Bone marrow smear:
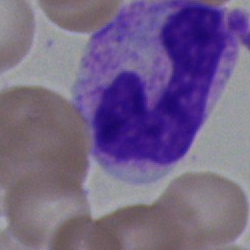 Specimen: bone marrow smear.
Classification: neutrophil (band).
Lineage: myeloid.